Bone marrow aspirate smear:
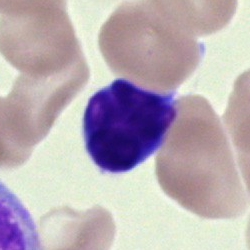
A lymphocyte.